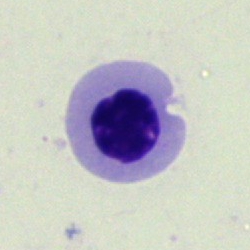Morphological class: normoblast.